Peripheral blood film
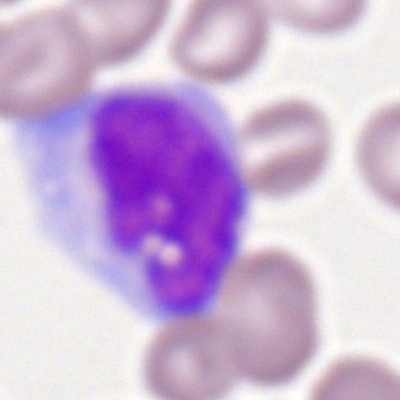
Impression → monocyte.